Bone marrow smear; single-cell crop — 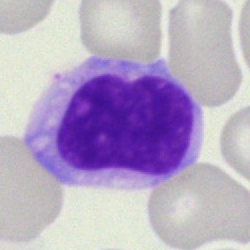
A lymphocyte.